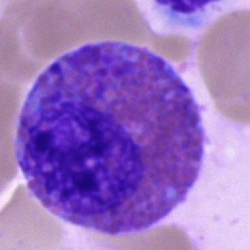

The cell shown is an eosinophil.